Bone marrow smear:
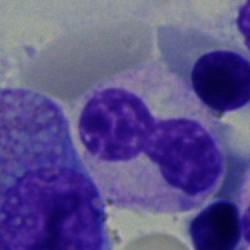
The cell is neutrophil (band).